Bone marrow smear; cell of interest centered in the field; 40× oil immersion: 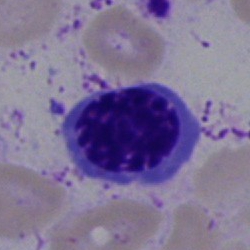

The classification is nucleated red cell.